Bone marrow smear:
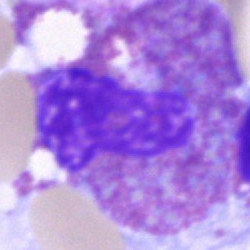Specimen: bone marrow aspirate smear.
Cell: eosinophilic granulocyte.
Lineage: myeloid.